Bone marrow smear.
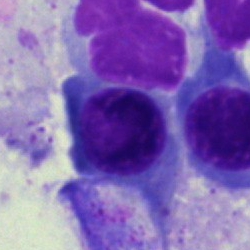
Q: What is shown here?
A: Nucleated red blood cell.